Cropped around one cell; bone marrow aspirate smear; MGG-stained — 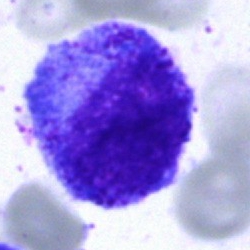

Morphology consistent with a progranulocyte.